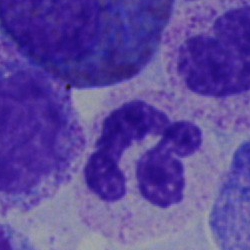Q: What is the morphological classification of this cell?
A: Segmented neutrophil.